40× objective, oil immersion · May-Grünwald-Giemsa stain · bone marrow smear.
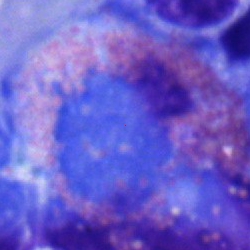Specimen: bone marrow aspirate smear.
Cell type: eosinophil.